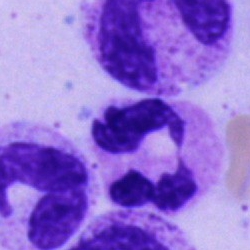

Morphological class: polymorphonuclear neutrophil.